Peripheral blood film:
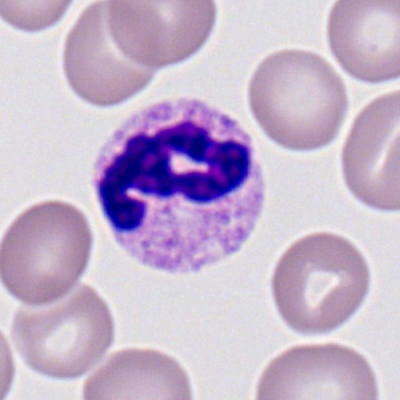A neutrophil (segmented).